Bone marrow smear:
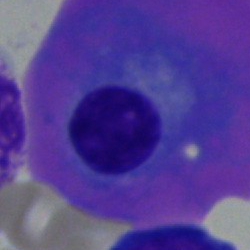The classification is plasma cell.